Peripheral blood film; cropped around one cell: 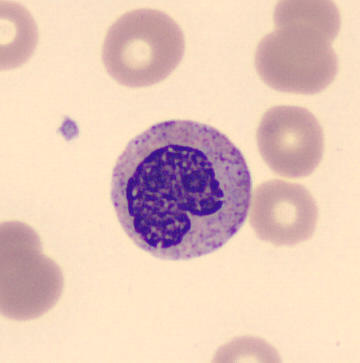

Q: What is this?
A: A metamyelocyte.